Bone marrow smear: 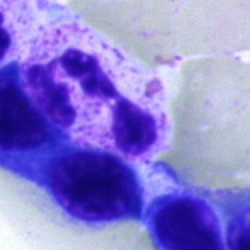

Morphology → polymorphonuclear neutrophil.